Bone marrow smear · May-Grünwald-Giemsa/Pappenheim stain:
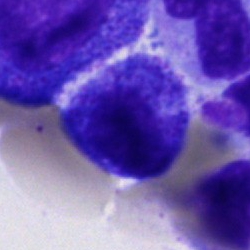Cell — progranulocyte.